Peripheral blood smear — 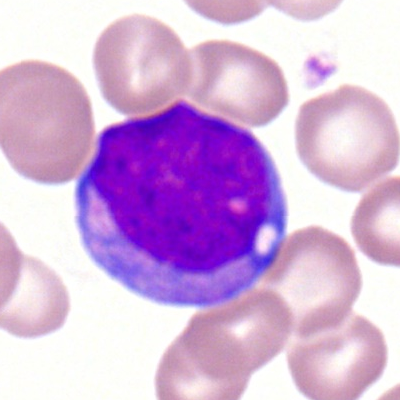

Morphology consistent with a myeloblast.